40× oil immersion; bone marrow aspirate smear.
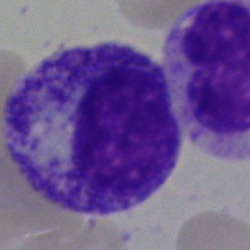The classification is myelocyte.